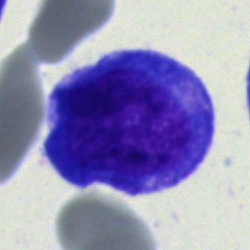
Bone marrow smear showing a blast.